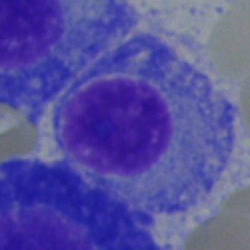
The cell shown is a plasmacyte.